Bone marrow aspirate smear — 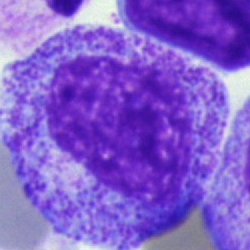Morphology → promyelocyte.